Image size 250×250; bone marrow aspirate smear — 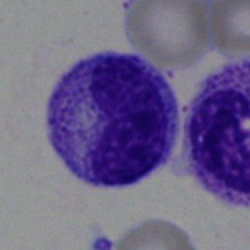

The cell type is metamyelocyte.